Bone marrow smear; 40× objective, oil immersion; Pappenheim-stained
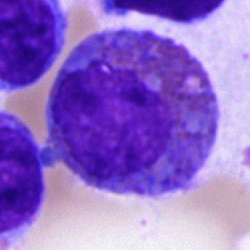The cell shown is an eosinophil.